Peripheral blood smear
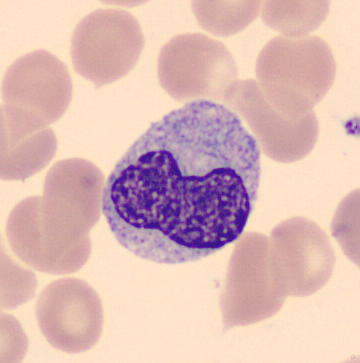

Morphological class = monocyte.